Bone marrow smear: 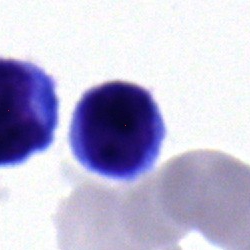 Morphological class: lymphocyte.